Cell of interest centered in the field · bone marrow aspirate smear: 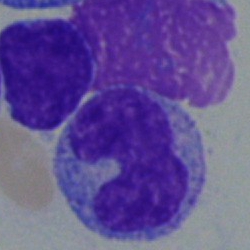
Specimen: bone marrow aspirate smear.
Morphological class: monocyte.